Bone marrow smear: 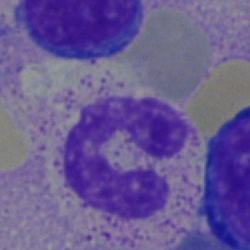

Specimen: bone marrow aspirate smear.
Cell type: band-form neutrophil.
Lineage: myeloid.